40× oil immersion; bone marrow smear:
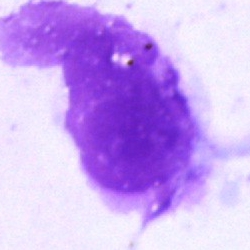Classification = artefact.